Bone marrow aspirate smear: 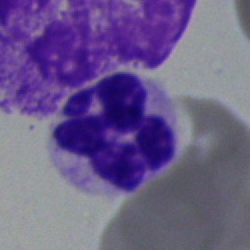

A polymorphonuclear neutrophil.